May-Grünwald-Giemsa stain · 250 by 250 pixels · bone marrow aspirate smear.
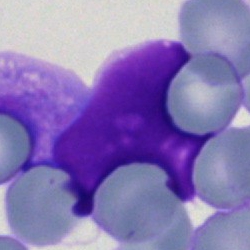 Specimen: bone marrow smear.
Morphological class: blast.